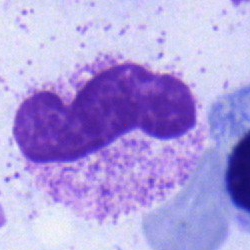
Morphological class: band-form neutrophil.